Brightfield, 40× oil-immersion objective. Bone marrow aspirate smear.
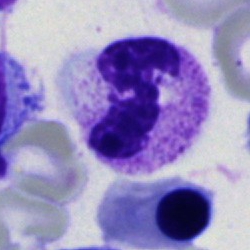 Cell type = segmented neutrophil.